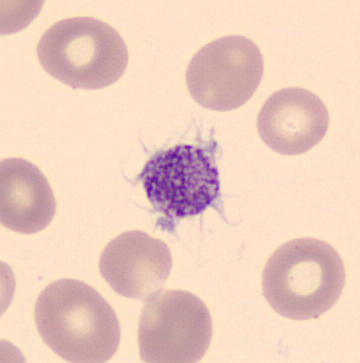 Peripheral blood smear. This is a platelet (thrombocyte).